Peripheral blood film — 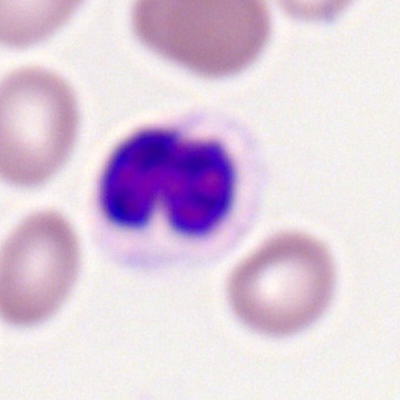

Classification: segmented neutrophil.